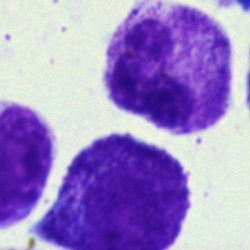

Morphology consistent with a polymorphonuclear neutrophil.